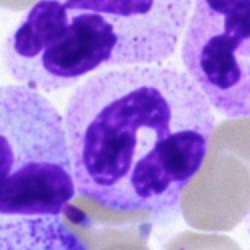 This is a neutrophil (segmented).